Bone marrow aspirate smear — 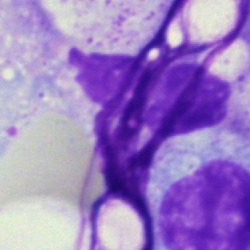Q: What is shown here?
A: Artifact.